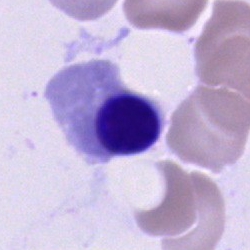 {"cell_type": "erythroblast", "lineage": "erythroid"}